Image size 250×250 · bone marrow aspirate smear
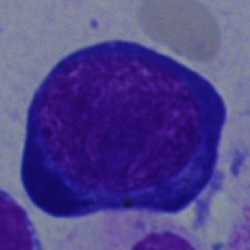 The classification is proerythroblast.